Bone marrow aspirate smear. MGG-stained. Single-cell crop.
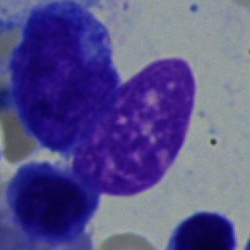

A blast.